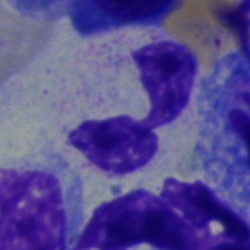

The cell is neutrophil (segmented).